Bone marrow smear
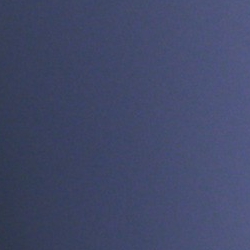
Morphology consistent with an artifact.